Bone marrow smear.
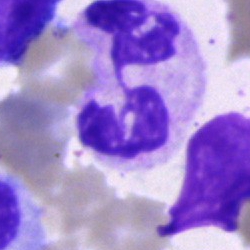 Morphology consistent with a segmented neutrophil.